Bone marrow aspirate smear: 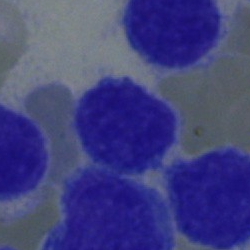

Impression — lymphocyte.